Bone marrow aspirate smear
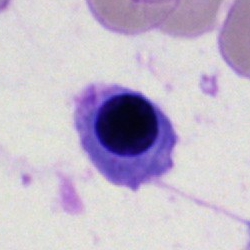The cell shown is an erythroblast.